Single-cell crop. Bone marrow aspirate smear — 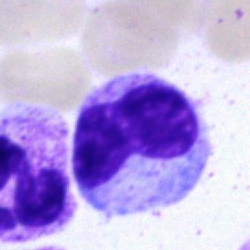

Q: Which cell type is shown here?
A: Metamyelocyte.